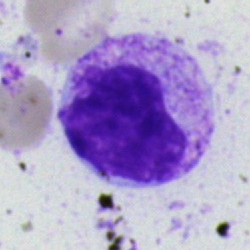The classification is metamyelocyte.